Peripheral blood film. Romanowsky-type stain — 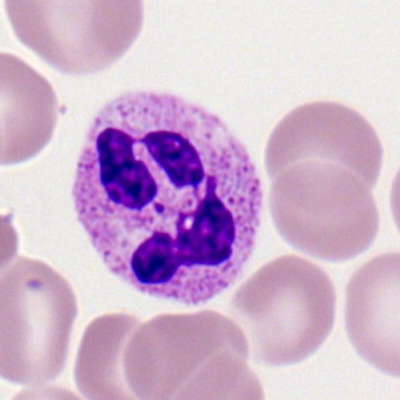
Impression → polymorphonuclear neutrophil.